40× oil immersion. Bone marrow aspirate smear:
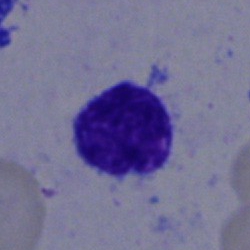 Cell — lymphocyte.